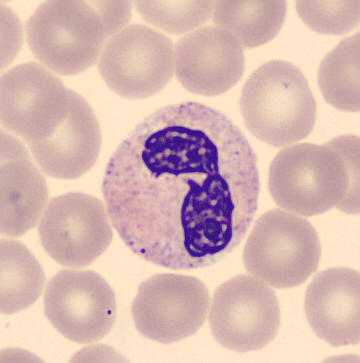The cell shown is a polymorphonuclear neutrophil. Acquisition: Peripheral blood film; automated cell imaging (CellaVision DM96).